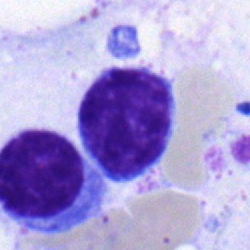Classification: lymphocyte.